250×250 px. Bone marrow aspirate smear:
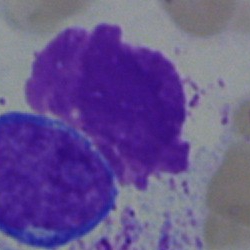 Cell = blast.